Peripheral blood film — 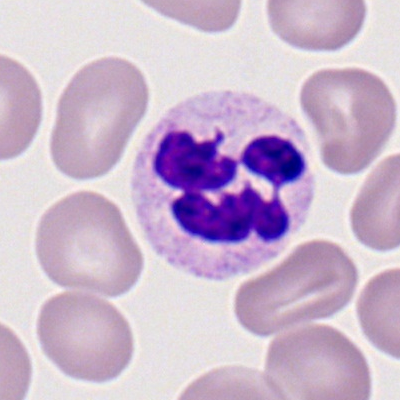

Specimen: peripheral blood smear.
Morphological class: polymorphonuclear neutrophil.